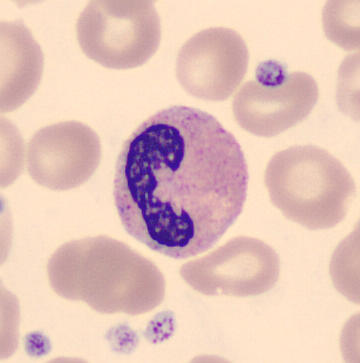Neutrophil (band).

360×363 px. Peripheral blood film.